May-Grünwald-Giemsa stain · bone marrow smear.
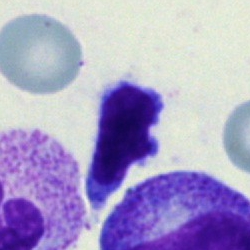
Showing a lymphocyte.